Peripheral blood film.
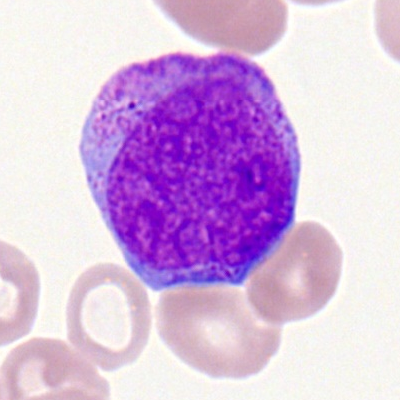 Morphology consistent with a myeloid blast.